Bone marrow smear:
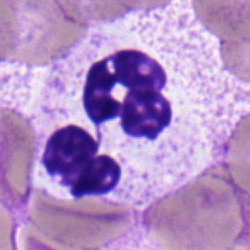 Q: What type of cell is this?
A: It is a neutrophil (segmented).